Bone marrow aspirate smear
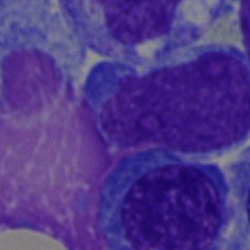Classification = blast cell.